Bone marrow aspirate smear.
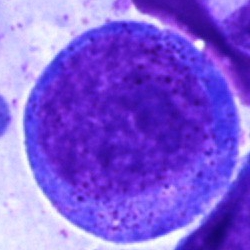
Cell — progranulocyte.